Bone marrow aspirate smear: 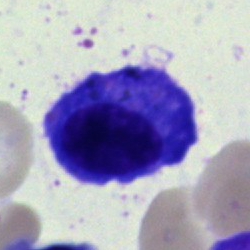
Q: Which cell type is shown here?
A: A plasmacyte.